Bone marrow smear.
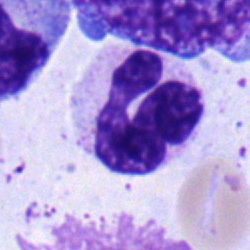

Morphology — segmented neutrophil.